Bone marrow aspirate smear · single-cell crop
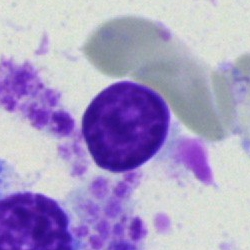

Specimen: bone marrow smear.
Cell: artifact.